Bone marrow smear.
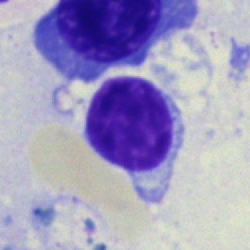

The cell shown is a lymphocyte.